Bone marrow aspirate smear · 250×250 px: 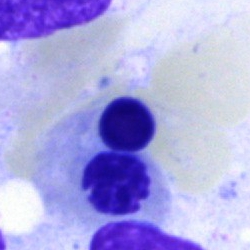 Specimen: bone marrow aspirate smear.
Morphological class: erythroblast.
Lineage: erythroid.